Bone marrow aspirate smear — 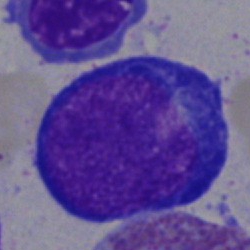
{"cell_type": "proerythroblast"}